Bone marrow aspirate smear; image size 250×250; brightfield microscopy, 40× oil immersion
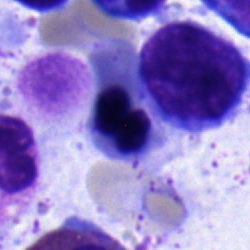

Classification: normoblast.